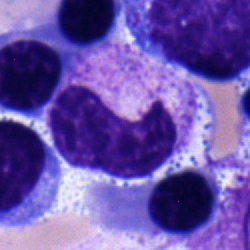Classification — neutrophil (band).